Cropped around one cell; bone marrow smear; 250 by 250 pixels
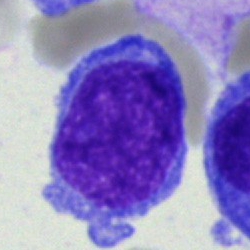 {"cell_type": "blast"}